Bone marrow aspirate smear; brightfield, 40× oil-immersion objective; May-Grünwald-Giemsa stain:
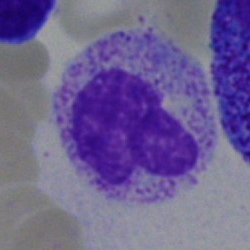
The classification is band-form neutrophil.